Peripheral blood smear; automated cell imaging (CellaVision DM96): 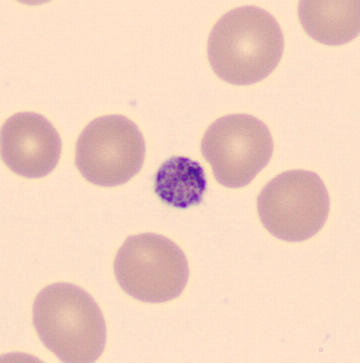

Morphological class — platelet (thrombocyte).